May-Grünwald-Giemsa stain. Cropped around one cell. Bone marrow aspirate smear — 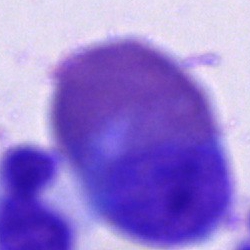
Q: What type of cell is this?
A: This is an eosinophilic granulocyte.